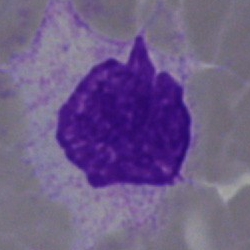 {"cell_type": "artifact"}